Bone marrow aspirate smear.
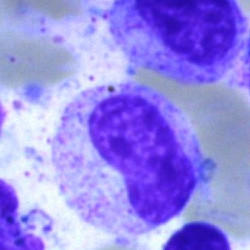 Showing a neutrophil (band).